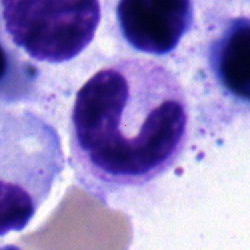
Cell — stab cell.